MGG-stained; bone marrow aspirate smear; 40× objective, oil immersion.
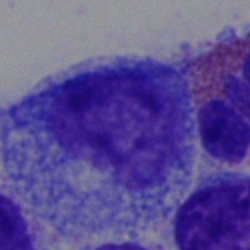 Cell type = progranulocyte.